Bone marrow aspirate smear.
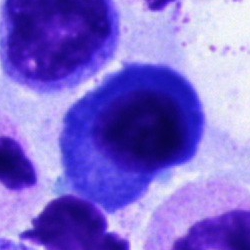This is a plasmacyte.